Peripheral blood smear:
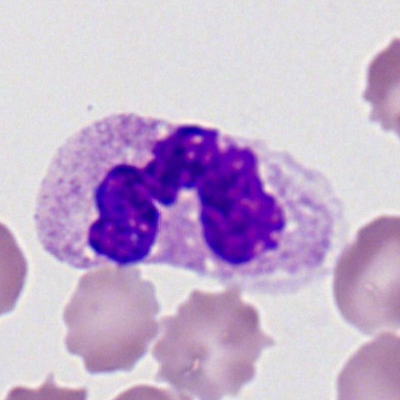Cell type — neutrophil (segmented).